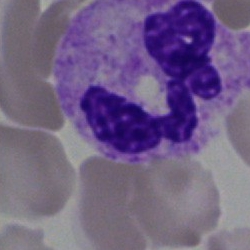
Q: What type of cell is this?
A: A neutrophil (segmented).